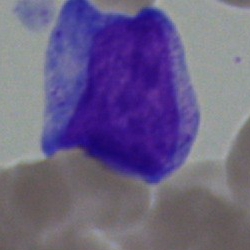

Specimen: bone marrow smear.
Classification: blast cell.